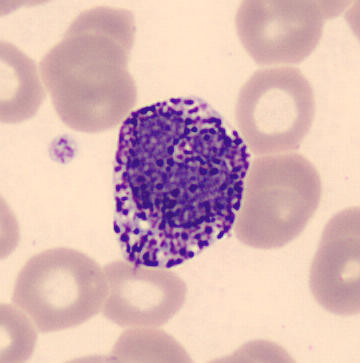
The cell shown is a basophilic granulocyte.